May-Grünwald-Giemsa stain; 40× objective, oil immersion; bone marrow aspirate smear.
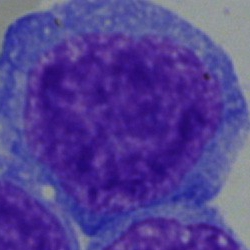

Morphological class = blast.